400×400 · peripheral blood smear.
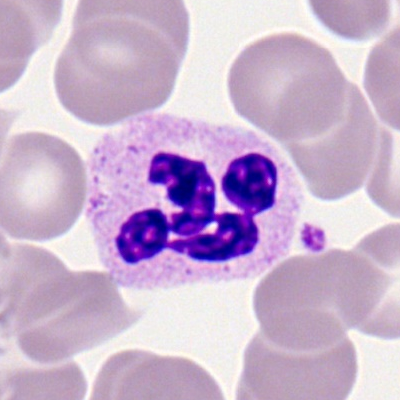Cell — neutrophil (segmented).